May-Grünwald-Giemsa stain; bone marrow smear; 250×250 — 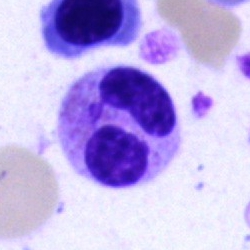 Morphological class: polymorphonuclear neutrophil.